Single-cell crop · bone marrow smear: 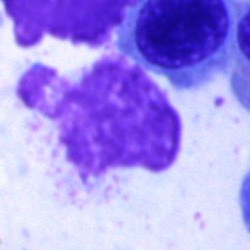
Q: What is shown here?
A: It is an artifact.